Bone marrow smear
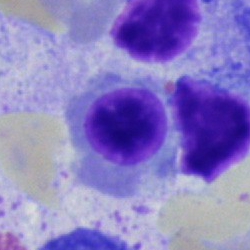Morphological class — erythroblast.